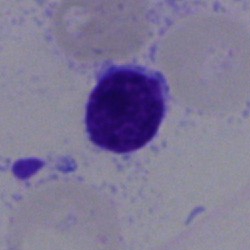 A lymphocyte on a bone marrow smear.